Peripheral blood smear:
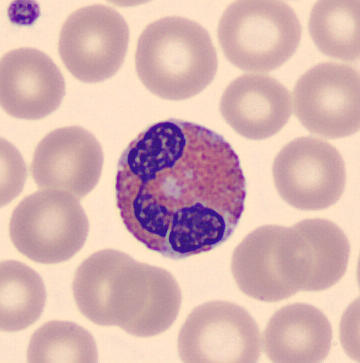

Q: What type of cell is this?
A: Eosinophil.